Peripheral blood film
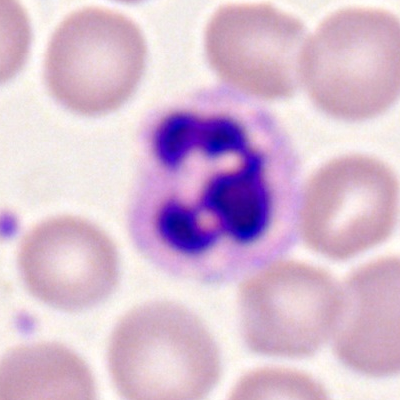
Classification — segmented neutrophil.